Bone marrow aspirate smear — 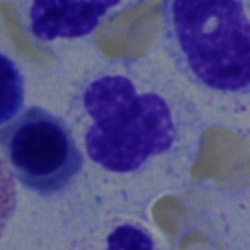
Morphology consistent with a band-form neutrophil.